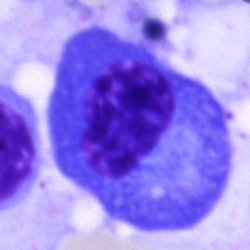
Morphological class — plasmacyte.